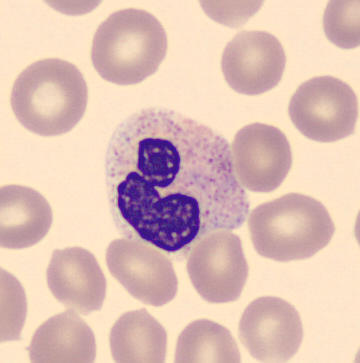Segmented neutrophil.

Image: Peripheral blood film; image size 360×363.